Single-cell crop. Bone marrow aspirate smear:
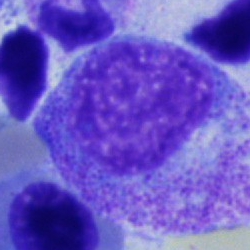

The cell is promyelocyte.